Bone marrow aspirate smear — 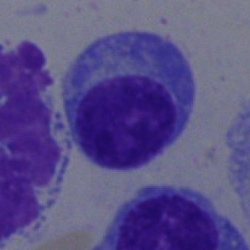Q: Which cell type is shown here?
A: A plasma cell.